Bone marrow smear:
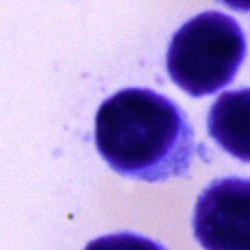

The cell shown is a lymphocyte.